Bone marrow smear — 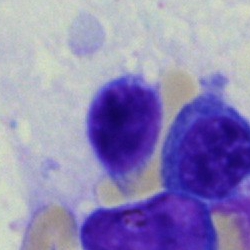 Classification — lymphocyte.